Bone marrow smear; cropped around one cell; 250×250 px:
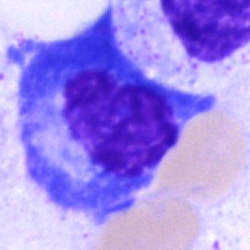 This is a plasma cell.